Peripheral blood film:
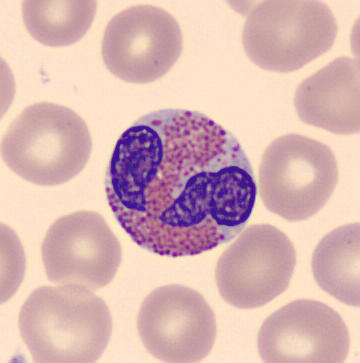
Showing an eosinophil.